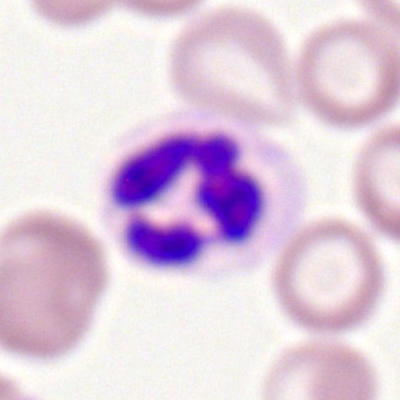Specimen: peripheral blood film.
Cell: polymorphonuclear neutrophil.